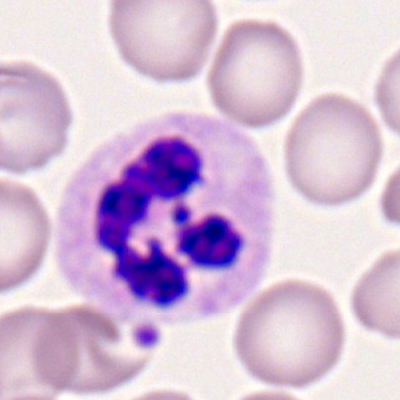 Morphology consistent with a neutrophil (segmented).